Bone marrow aspirate smear — 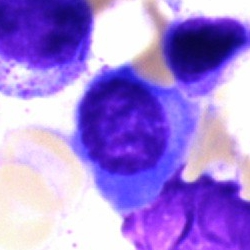 The cell type is plasma cell.